Peripheral blood smear.
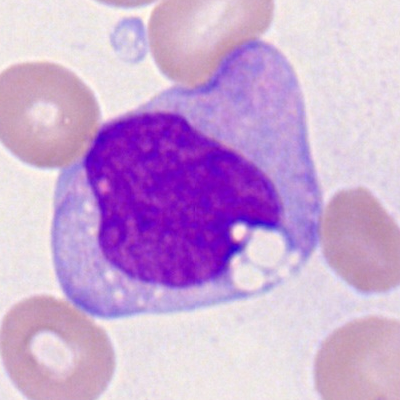

The morphological class is monocyte.